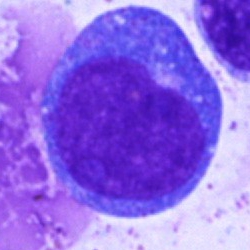

Classification — blast cell.